Bone marrow smear: 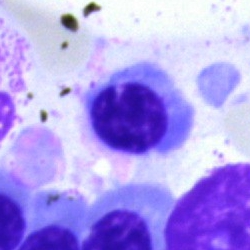

Q: What is shown here?
A: A normoblast.